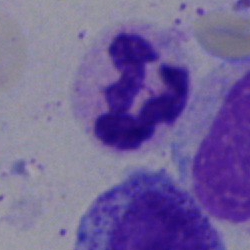

Q: What is shown here?
A: A neutrophil (segmented).